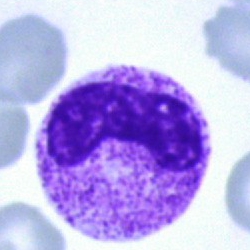
Cell type — neutrophil (band).